Cell of interest centered in the field; Romanowsky stain; peripheral blood smear:
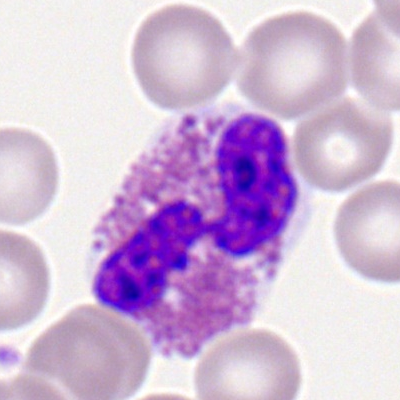

Classification: eosinophilic granulocyte.